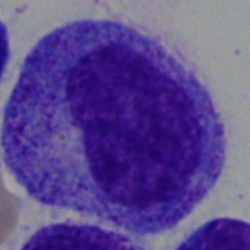

Impression → promyelocyte.